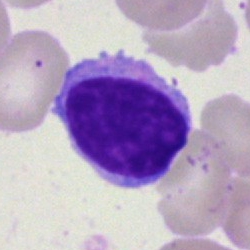
The cell type is lymphocyte.